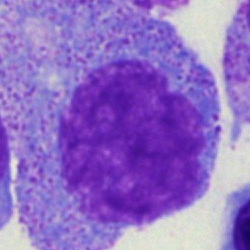 The cell type is progranulocyte.